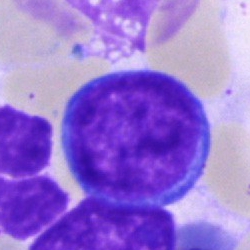Cell type = proerythroblast.